Bone marrow aspirate smear; Pappenheim-stained; single-cell crop: 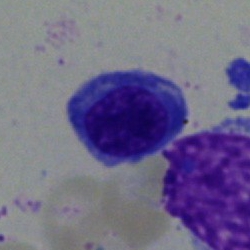 Morphology consistent with a lymphocyte.